Bone marrow aspirate smear:
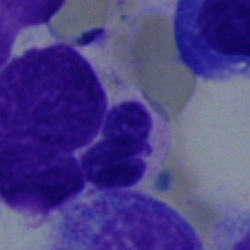 Showing an artefact.